Bone marrow aspirate smear
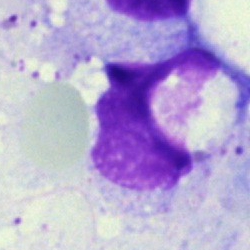
The cell shown is an artifact.